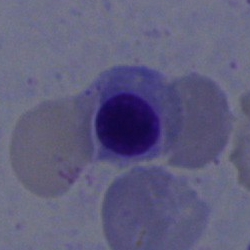

The classification is erythroblast.